Field centered on one cell. Bone marrow aspirate smear:
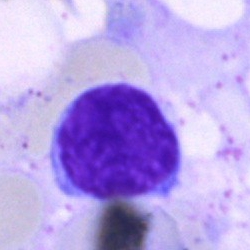 Cell = lymphocyte.